Bone marrow smear · May-Grünwald-Giemsa stain — 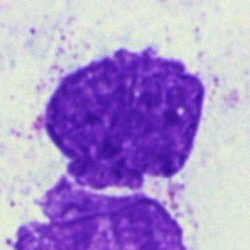 Cell at the center identified as an artefact.